40× oil immersion; bone marrow smear: 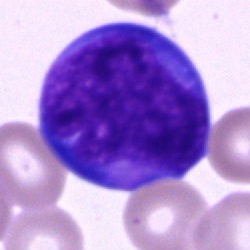
This is a blast.